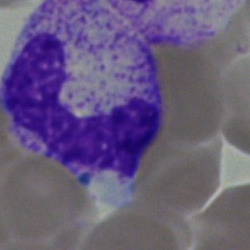
Specimen: bone marrow aspirate smear.
Cell type: band neutrophil.
Lineage: myeloid.